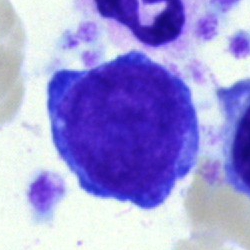 The cell shown is a pronormoblast.